Cropped around one cell · bone marrow smear: 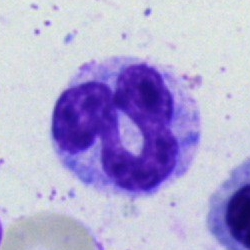 Specimen: bone marrow aspirate smear.
Cell type: monocyte.
Lineage: myeloid.